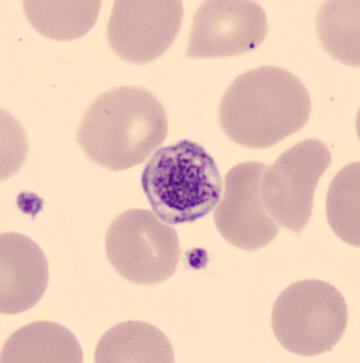

Thrombocyte. Preparation: Peripheral blood film.